Brightfield, 40× oil-immersion objective. Bone marrow aspirate smear. MGG-stained: 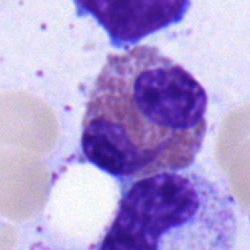 This is an eosinophil.